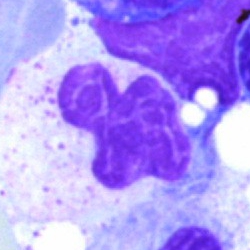
Q: What is shown here?
A: An artefact.